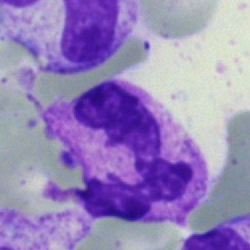A polymorphonuclear neutrophil.